Bone marrow smear. Cell of interest centered in the field: 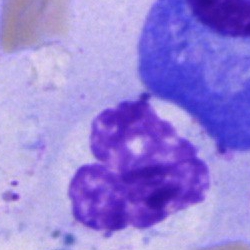

The cell shown is an artifact.